Bone marrow smear — 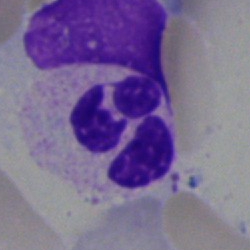
Cell — polymorphonuclear neutrophil.